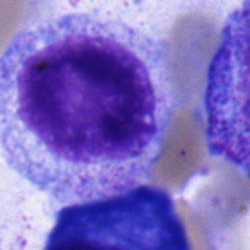 Specimen: bone marrow smear.
Classification: myelocyte.
Lineage: myeloid.